Bone marrow aspirate smear · brightfield, 40× oil-immersion objective:
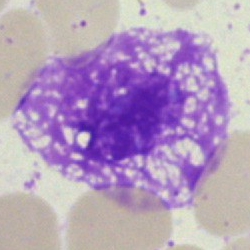Classification — artifact.